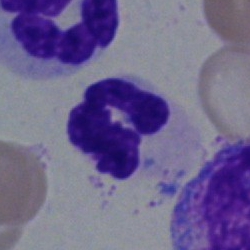The morphological class is polymorphonuclear neutrophil.